Field centered on one cell; bone marrow smear.
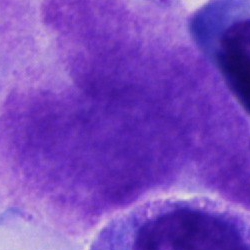 An artifact.